Bone marrow smear. Cropped around one cell. 40× objective, oil immersion:
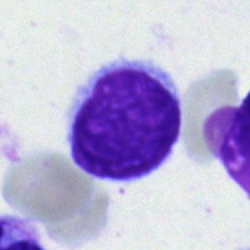
Impression → lymphocyte.